Brightfield microscopy, 40× oil immersion · bone marrow smear:
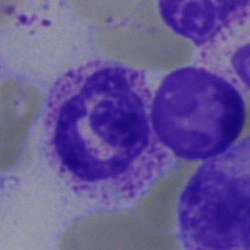{"cell_type": "segmented neutrophil", "lineage": "myeloid"}